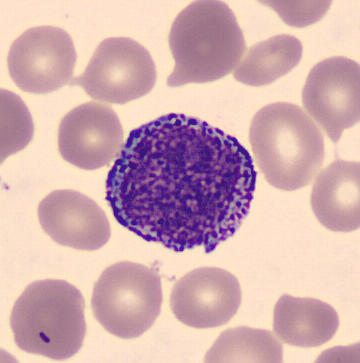
Specimen: peripheral blood film.
Morphological class: promyelocyte.
Lineage: myeloid.